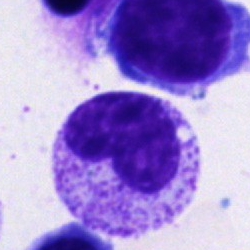The cell shown is a metamyelocyte.